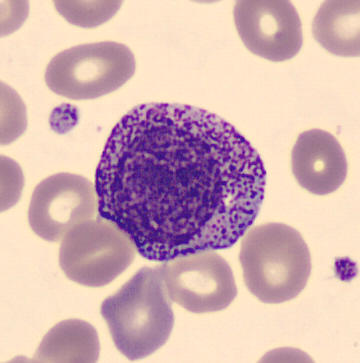

Specimen: peripheral blood smear.
Classification: progranulocyte.